Bone marrow smear — 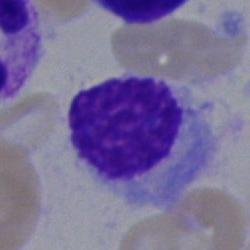 Classification — plasmacyte.